Peripheral blood film: 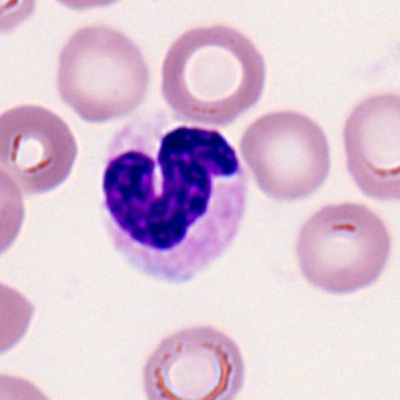This is a neutrophil (segmented).